Peripheral blood film; automated cell imaging (CellaVision DM96): 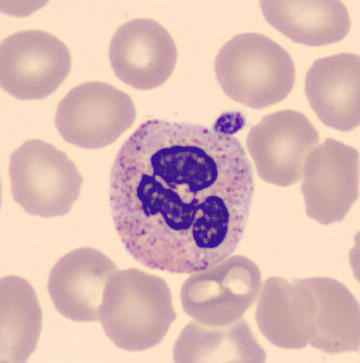Specimen: peripheral blood smear.
Morphological class: segmented neutrophil.